Bone marrow aspirate smear. Single-cell crop — 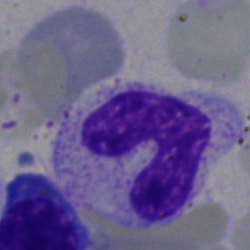 Cell type = stab cell.